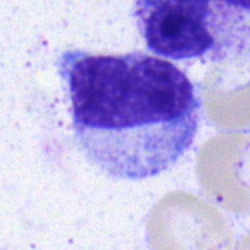 Q: What is shown here?
A: A metamyelocyte.